Brightfield microscopy, 40× oil immersion. Bone marrow aspirate smear — 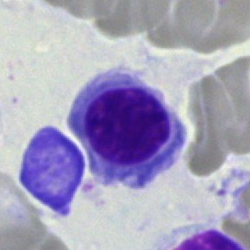

Showing a nucleated red cell.